Image size 250×250. Bone marrow smear: 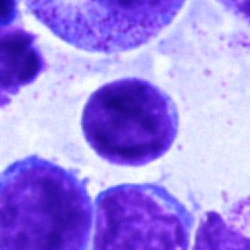A lymphocyte.